Peripheral blood film. CellaVision DM96 — 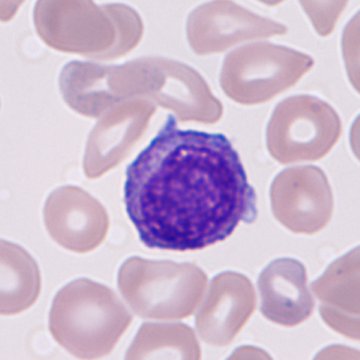

Cell = immature granulocyte.